Bone marrow smear.
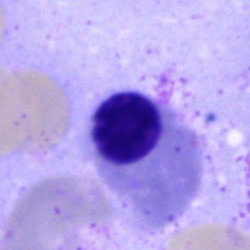

A nucleated red blood cell.